Bone marrow aspirate smear
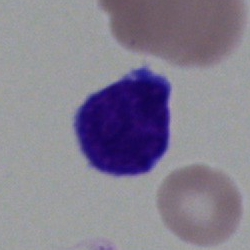The cell type is lymphocyte.